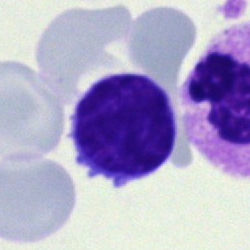Impression → lymphocyte.